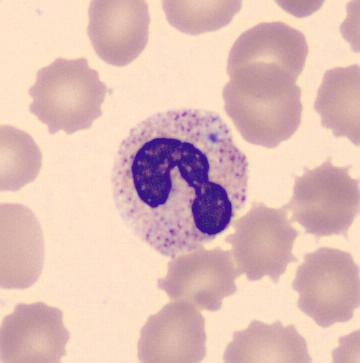
Identified as a band neutrophil.
Image: MGG stain. Peripheral blood smear. Field centered on one cell.